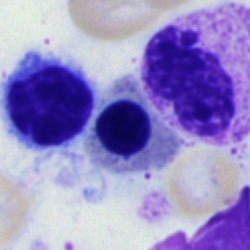Q: What is the morphological classification of this cell?
A: Nucleated red cell.